Bone marrow aspirate smear. 40× objective, oil immersion: 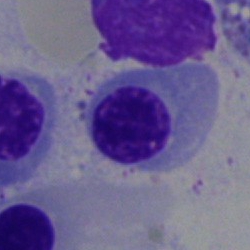 Morphology — erythroblast.